Bone marrow aspirate smear:
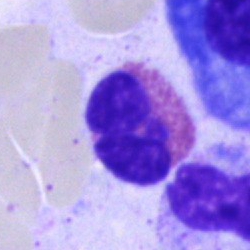 Cell at the center identified as an eosinophilic granulocyte.